Bone marrow smear: 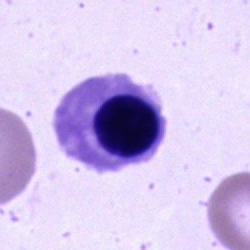 Cell type — nucleated red cell.